250 by 250 pixels; bone marrow aspirate smear
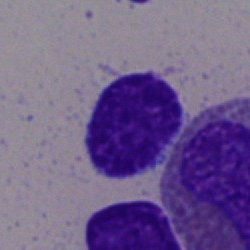 Specimen: bone marrow smear.
Cell: lymphocyte.